Bone marrow smear: 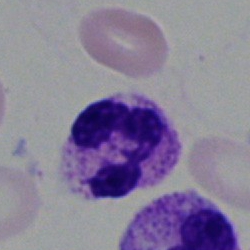This is a segmented neutrophil.